Bone marrow smear; 40× oil immersion:
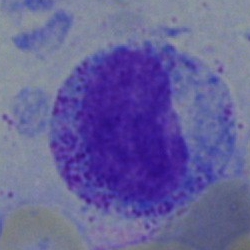

The cell shown is a myelocyte.